Bone marrow aspirate smear — 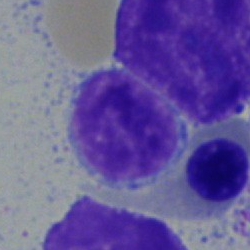Q: What type of cell is this?
A: It is a plasma cell.